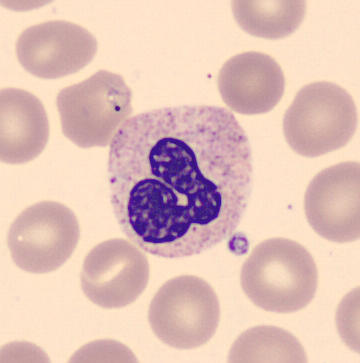

Cell at the center identified as a band-form neutrophil.

Image: Peripheral blood film.